Single-cell crop; bone marrow aspirate smear.
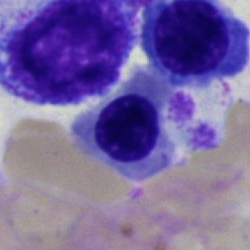 Specimen: bone marrow aspirate smear.
Cell type: erythroblast.